Bone marrow aspirate smear. 40× oil immersion — 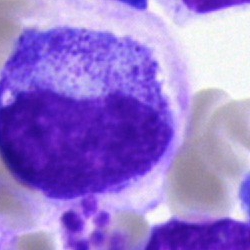
Morphological class: promyelocyte.